Bone marrow smear.
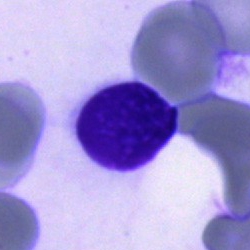 Showing an artefact.